Brightfield microscopy, 40× oil immersion. 250 by 250 pixels. Bone marrow aspirate smear:
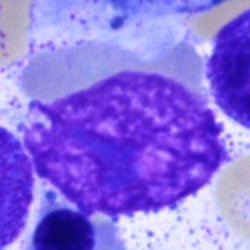

Q: What is shown here?
A: An artifact.